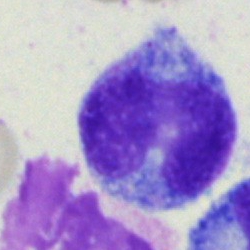A monocyte.